Bone marrow smear: 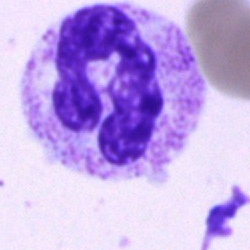Polymorphonuclear neutrophil.